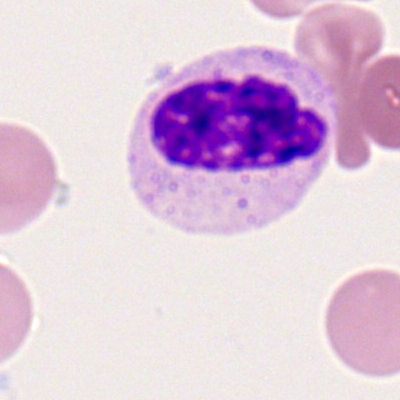
Peripheral blood smear showing a segmented neutrophil.